Bone marrow smear — 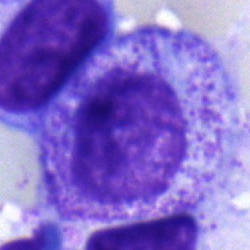

Myelocyte.